Bone marrow aspirate smear — 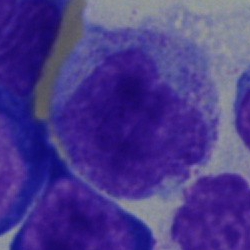

Q: What cell is this?
A: It is a monocyte.